Bone marrow smear.
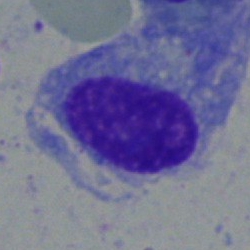 Plasmacyte.